Bone marrow smear — 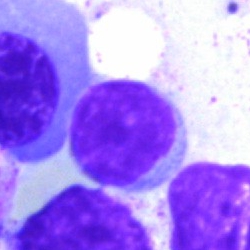The morphological class is lymphocyte.